Bone marrow aspirate smear; brightfield, 40× oil-immersion objective — 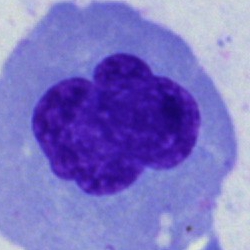Morphological class — nucleated red cell.